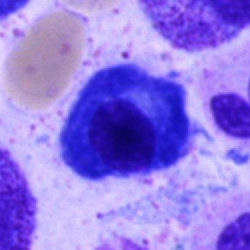
Bone marrow smear showing a plasma cell.